Bone marrow smear: 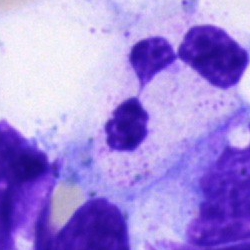Polymorphonuclear neutrophil.